Bone marrow aspirate smear: 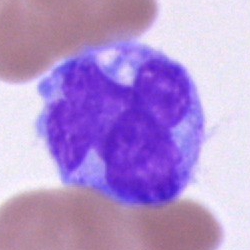Impression — monocyte.